Bone marrow smear; field centered on one cell:
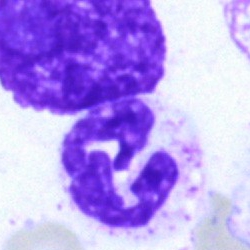Q: What type of cell is this?
A: It is a polymorphonuclear neutrophil.